Bone marrow smear. 40× oil immersion.
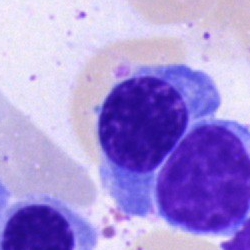

This is a nucleated red blood cell.